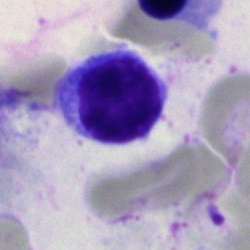

Specimen: bone marrow smear.
Morphological class: lymphocyte.